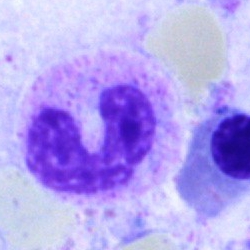Specimen: bone marrow smear.
Cell type: band-form neutrophil.